Bone marrow smear. MGG-stained:
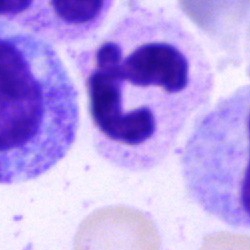Classification: polymorphonuclear neutrophil.